May-Grünwald-Giemsa stain · bone marrow aspirate smear: 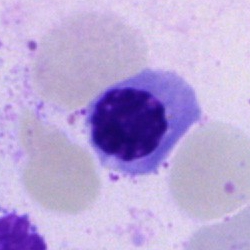
Morphology consistent with an erythroblast.